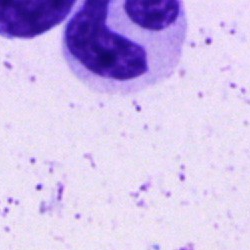{"cell_type": "segmented neutrophil"}